Peripheral blood smear — 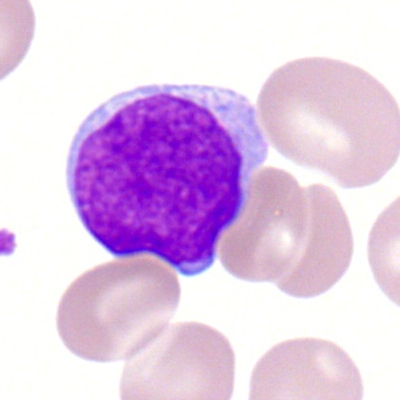 Q: What type of cell is this?
A: It is a myeloblast.